Bone marrow aspirate smear · cell of interest centered in the field.
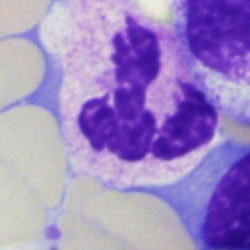 The cell shown is a polymorphonuclear neutrophil.